May-Grünwald-Giemsa/Pappenheim stain. Bone marrow smear.
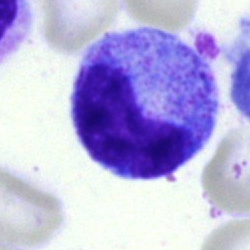

A metamyelocyte.